Bone marrow aspirate smear.
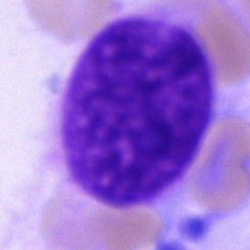Specimen: bone marrow aspirate smear.
Morphological class: artefact.